Bone marrow smear.
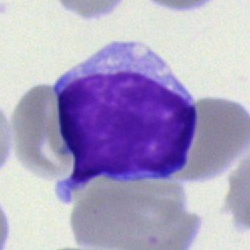
Cell type: lymphocyte.